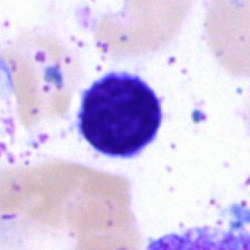

Morphological class — lymphocyte.